Bone marrow smear
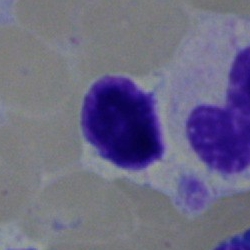Cell at the center identified as a lymphocyte.